Bone marrow aspirate smear
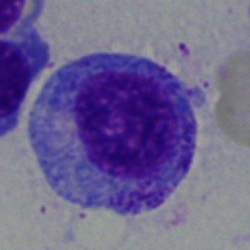Q: What type of cell is this?
A: Progranulocyte.